Bone marrow aspirate smear; single-cell crop:
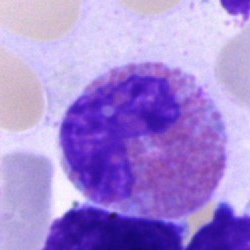Morphological class = eosinophilic granulocyte.